Romanowsky-stained; M8 digital microscope (Precipoint), 100× oil immersion; peripheral blood film — 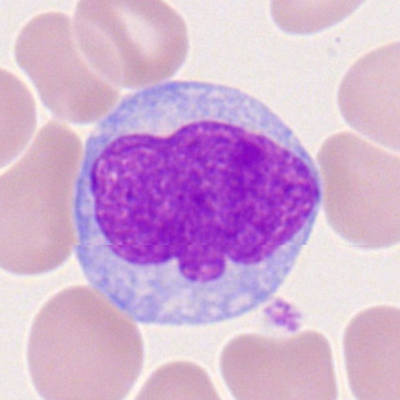The cell shown is a monocyte.